Bone marrow aspirate smear.
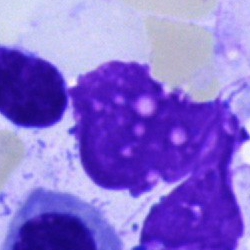 The cell is artifact.